Cropped around one cell · peripheral blood film — 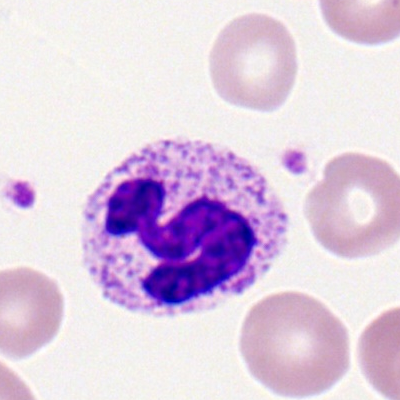{"cell_type": "segmented neutrophil", "lineage": "myeloid"}